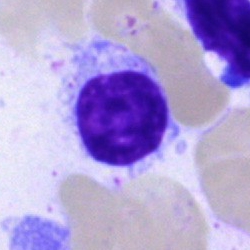Specimen: bone marrow aspirate smear.
Cell type: lymphocyte.
Lineage: lymphoid.